Single-cell crop. 40× objective, oil immersion. Bone marrow aspirate smear.
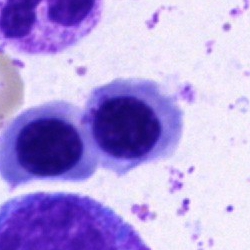Showing a normoblast.